Bone marrow smear. Pappenheim-stained
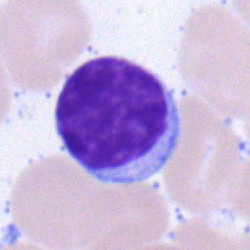 Q: What cell is this?
A: Lymphocyte.